Bone marrow smear · May-Grünwald-Giemsa stain.
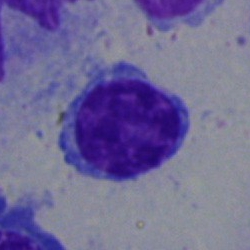{"cell_type": "lymphocyte", "lineage": "lymphoid"}